Peripheral blood film. Romanowsky stain:
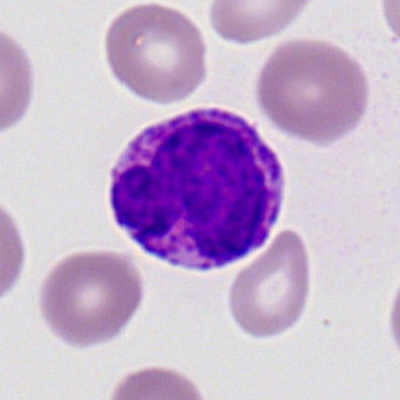Classification: basophilic granulocyte.